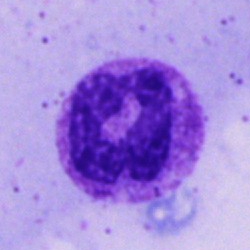

A segmented neutrophil.